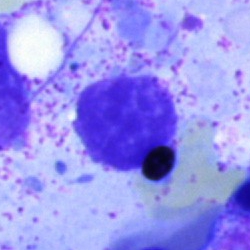
Classification — artefact.